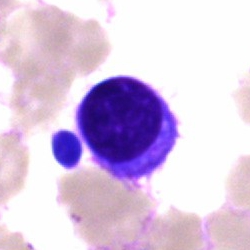 Bone marrow smear showing a lymphocyte.